Peripheral blood film; Romanowsky-type stain; 400×400: 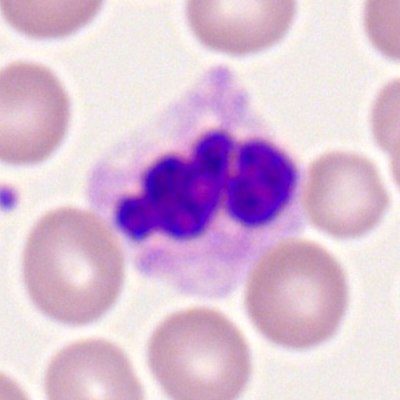
Impression → segmented neutrophil.